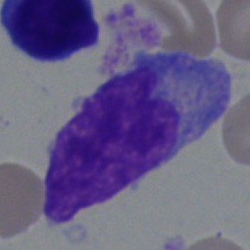

The cell type is blast cell.